Bone marrow smear:
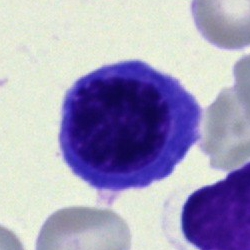

Nucleated red blood cell.